Bone marrow smear.
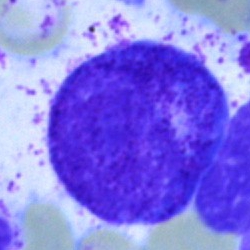

Cell at the center identified as a promyelocyte.